Bone marrow smear.
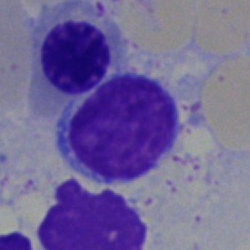 The classification is lymphocyte.